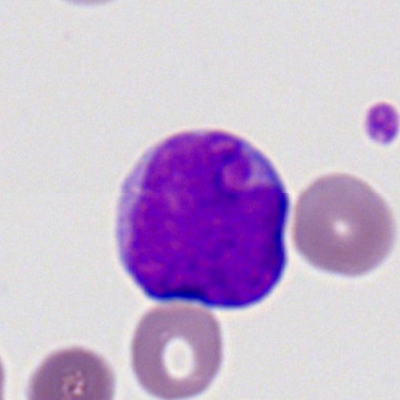
Classification: myeloid blast.